40× oil immersion; bone marrow smear; 250 by 250 pixels.
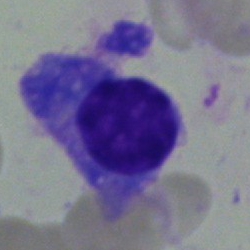Specimen: bone marrow smear.
Morphological class: plasma cell.